Bone marrow aspirate smear
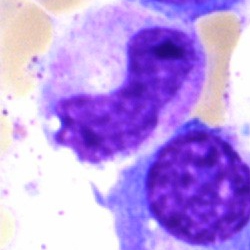Classification = neutrophil (band).